Bone marrow aspirate smear:
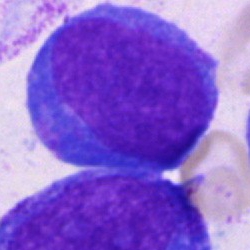
A blast cell.